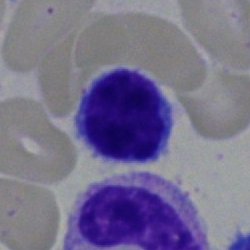
Cell at the center identified as a lymphocyte.